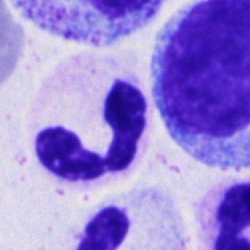 Bone marrow aspirate smear, cell at the center — neutrophil (segmented).